Field centered on one cell. Bone marrow smear: 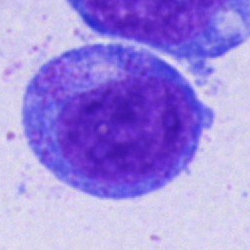 Q: What is the morphological classification of this cell?
A: Progranulocyte.